Bone marrow smear
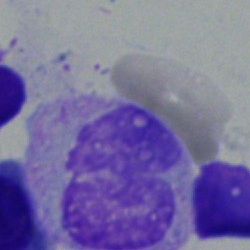

Morphology — segmented neutrophil.